Bone marrow smear: 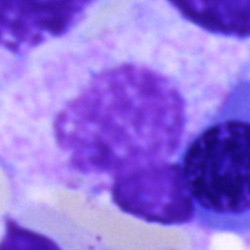

Morphology → myelocyte.